Bone marrow aspirate smear; single-cell crop — 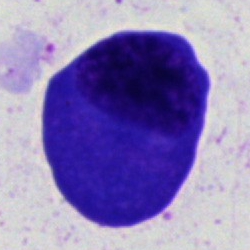

Specimen: bone marrow smear.
Cell type: plasmacyte.